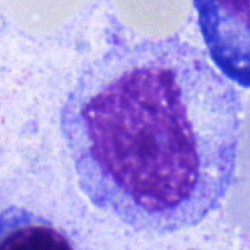

{"cell_type": "myelocyte", "lineage": "myeloid"}